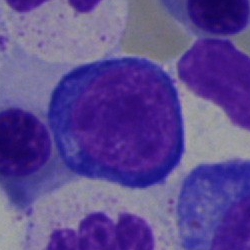 Morphological class: pronormoblast.